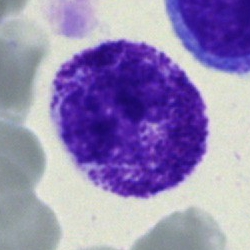 This is a neutrophil (segmented).